Bone marrow smear — 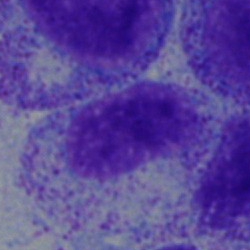 Showing a myelocyte.